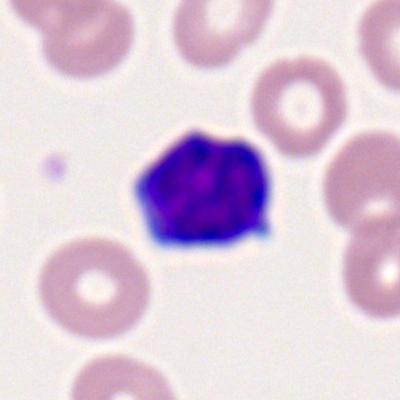

The classification is lymphocyte.